40× objective, oil immersion. Bone marrow aspirate smear:
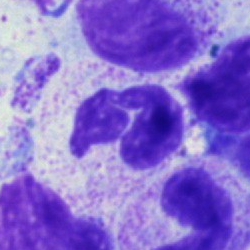 The cell is neutrophil (segmented).